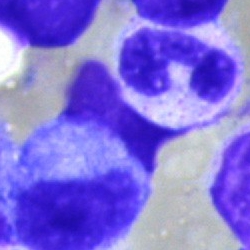Neutrophil (band).